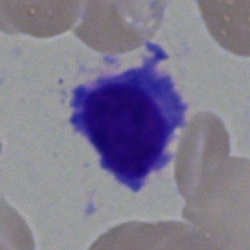

Specimen: bone marrow aspirate smear.
Cell: plasmacyte.
Lineage: lymphoid.